Peripheral blood smear
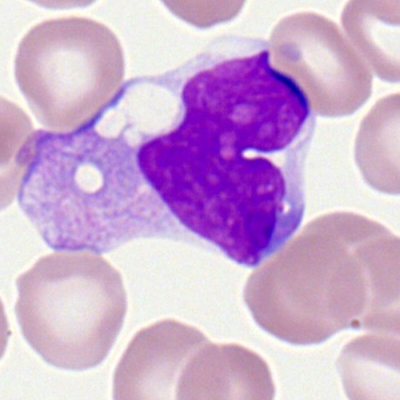
Cell type — monocyte.